Bone marrow aspirate smear: 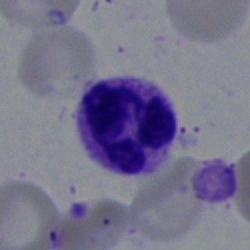 Cell at the center identified as a polymorphonuclear neutrophil.